Bone marrow smear — 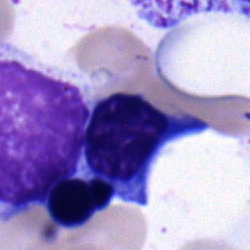The cell type is normoblast.